Bone marrow smear.
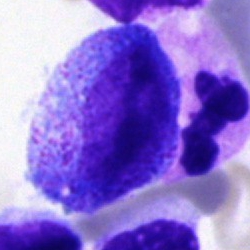

A progranulocyte.